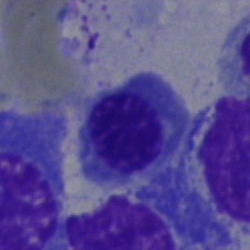

Impression — erythroblast.